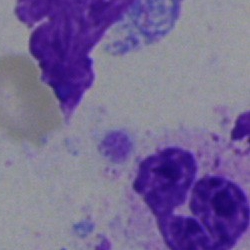The cell shown is a neutrophil (segmented).